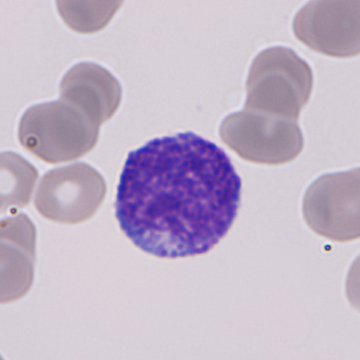
Preparation: Automated cell imaging (CellaVision DM96). Specimen: peripheral blood smear.
Cell type: granulocyte precursor.